Bone marrow aspirate smear. Field centered on one cell
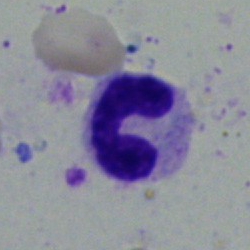 Band neutrophil.